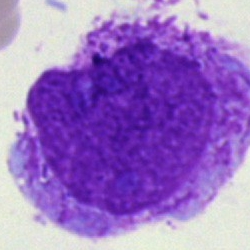Cell — artefact.